400×400; peripheral blood film — 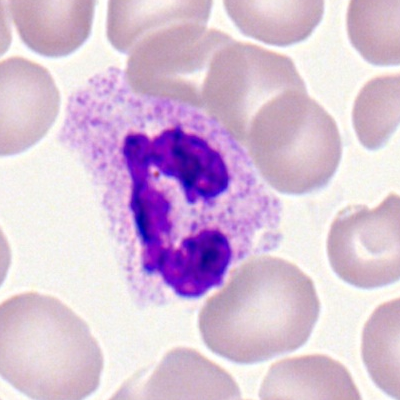 Specimen: peripheral blood film.
Cell: polymorphonuclear neutrophil.